Bone marrow aspirate smear. Brightfield microscopy, 40× oil immersion:
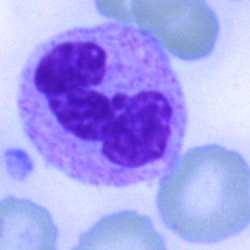

Q: What is shown here?
A: This is a polymorphonuclear neutrophil.